Bone marrow smear: 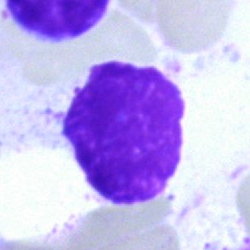Specimen: bone marrow smear.
Cell type: artifact.